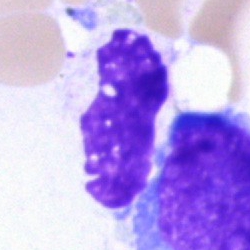Cell type = artifact.